Bone marrow smear · single-cell crop: 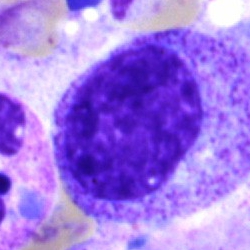 Classification — promyelocyte.